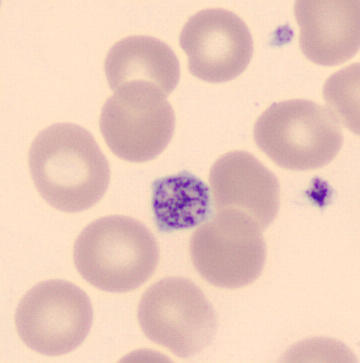Acquisition: Peripheral blood smear · 360×363 px. Morphology → platelet.